May-Grünwald-Giemsa stain. Bone marrow smear. Cell of interest centered in the field
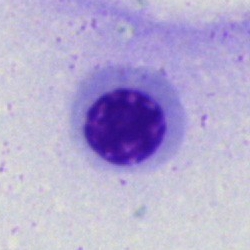
Nucleated red cell.